Bone marrow aspirate smear
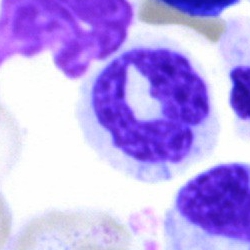

Morphological class = segmented neutrophil.